40× objective, oil immersion · bone marrow aspirate smear:
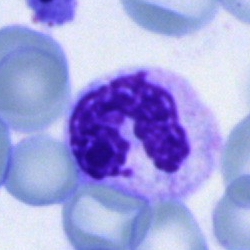

Morphological class — segmented neutrophil.